Bone marrow smear
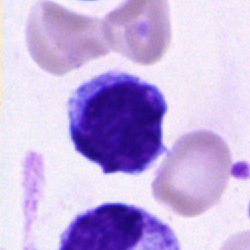
Specimen: bone marrow smear.
Classification: lymphocyte.
Lineage: lymphoid.